Bone marrow smear.
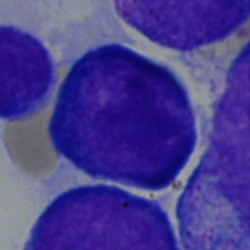 Showing a proerythroblast.